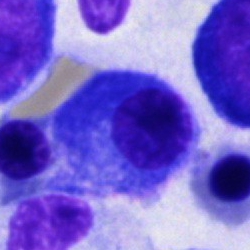
This is a plasmacyte.